Field centered on one cell. Bone marrow aspirate smear. Brightfield, 40× oil-immersion objective — 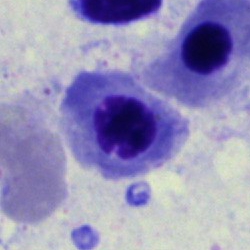 Cell type = nucleated red blood cell.